Cropped around one cell · bone marrow aspirate smear:
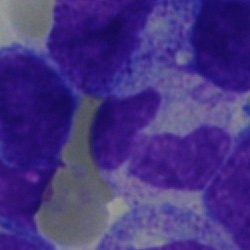 Classification = polymorphonuclear neutrophil.